Bone marrow smear:
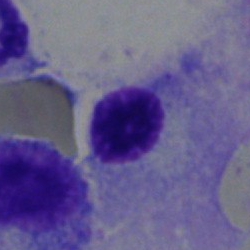

Q: What type of cell is this?
A: Nucleated red cell.